Bone marrow smear
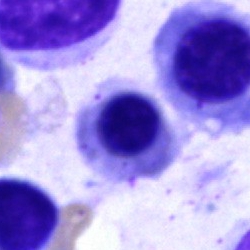

{"cell_type": "nucleated red cell"}